Bone marrow aspirate smear:
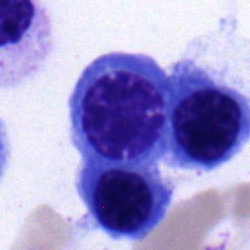 The cell type is nucleated red cell.